Bone marrow smear:
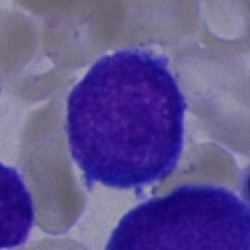 Showing a blast.